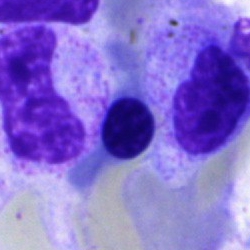This is a nucleated red cell.